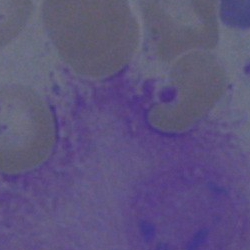

Cell — artifact.